Bone marrow aspirate smear: 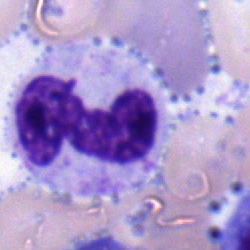

Showing a band neutrophil.